250×250; bone marrow smear; cell of interest centered in the field: 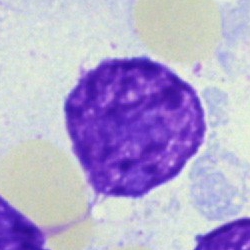 Morphology — artefact.